Bone marrow aspirate smear
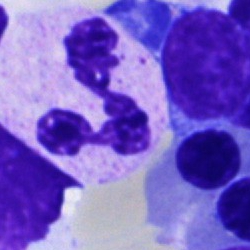 The cell shown is a polymorphonuclear neutrophil.